Bone marrow aspirate smear
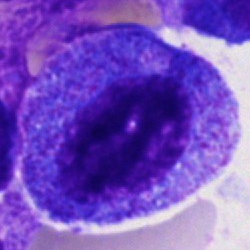

Impression → promyelocyte.